Bone marrow aspirate smear.
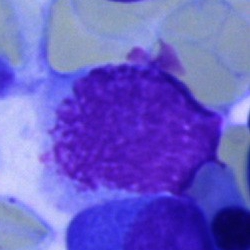

Q: What is shown here?
A: Artefact.